Bone marrow aspirate smear:
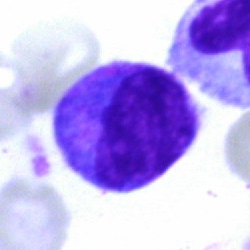Showing a lymphocyte.